Peripheral blood smear
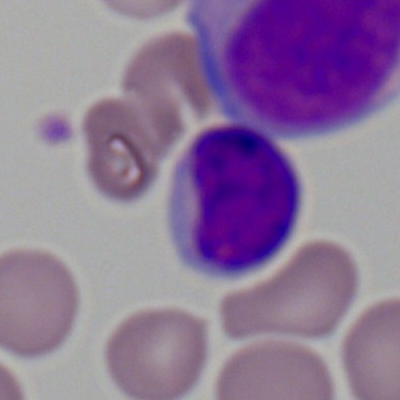

This is a lymphocyte.